40× objective, oil immersion; bone marrow smear:
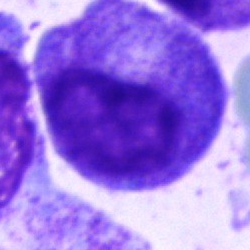
Progranulocyte.